Single-cell crop; bone marrow aspirate smear; 250 by 250 pixels: 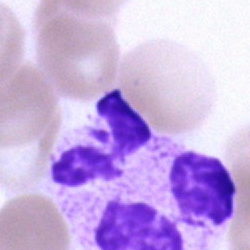{"cell_type": "neutrophil (segmented)", "lineage": "myeloid"}